Bone marrow aspirate smear · image size 250×250:
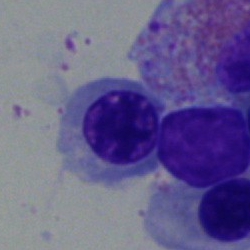Specimen: bone marrow aspirate smear.
Cell type: normoblast.
Lineage: erythroid.